Cell of interest centered in the field; bone marrow smear; brightfield microscopy, 40× oil immersion: 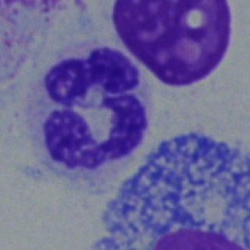
Morphology consistent with a polymorphonuclear neutrophil.